Bone marrow smear. 250 by 250 pixels
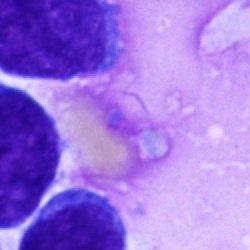
{"cell_type": "blast"}